Bone marrow aspirate smear
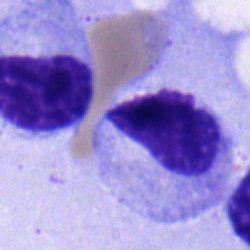

A myelocyte.